May-Grünwald-Giemsa stain · bone marrow aspirate smear
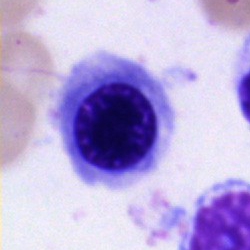
Nucleated red cell.